Bone marrow smear: 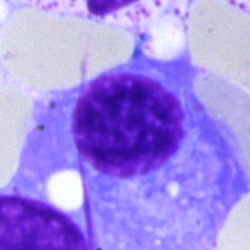
Morphological class — normoblast.